Bone marrow smear. MGG-stained:
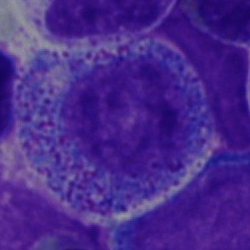

Morphology — promyelocyte.